Bone marrow aspirate smear: 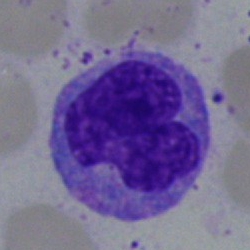The cell is monocyte.